Bone marrow aspirate smear: 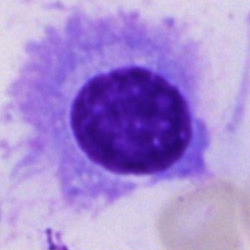Specimen: bone marrow smear.
Cell type: plasma cell.